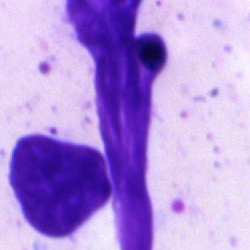
Specimen: bone marrow smear.
Morphological class: artefact.